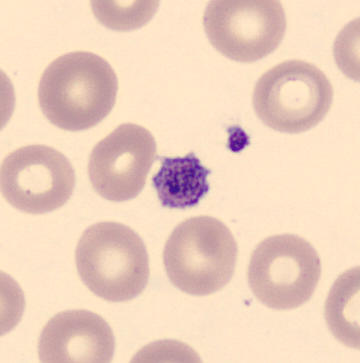This is a platelet.